Bone marrow aspirate smear. 250×250 px:
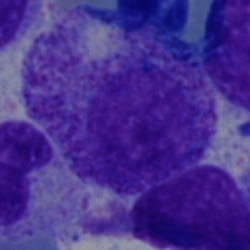 Cell at the center identified as a myelocyte.